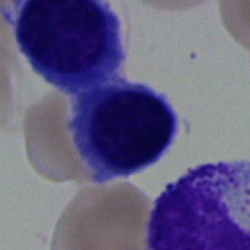 {"cell_type": "erythroblast", "lineage": "erythroid"}